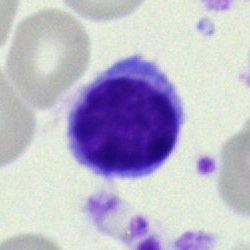

Bone marrow aspirate smear, cell at the center — lymphocyte.